Bone marrow aspirate smear.
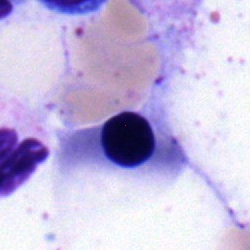
The cell shown is a normoblast.